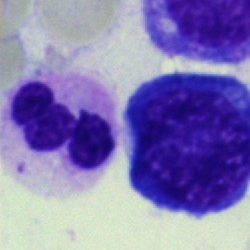Cell type: nucleated red cell.